Peripheral blood film: 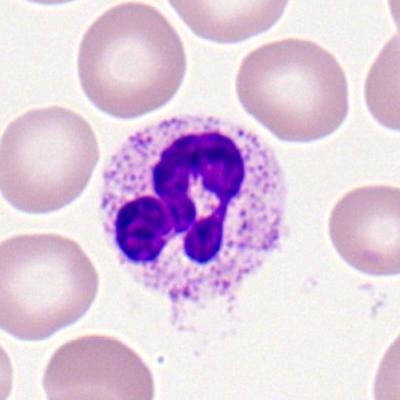

This is a polymorphonuclear neutrophil.